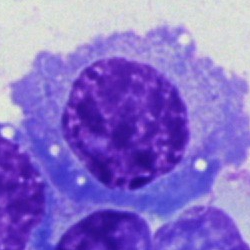This is a plasma cell.